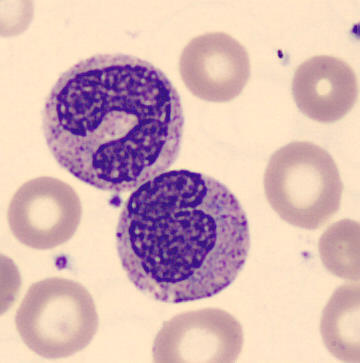 Preparation: Peripheral blood film. The morphological class is metamyelocyte.